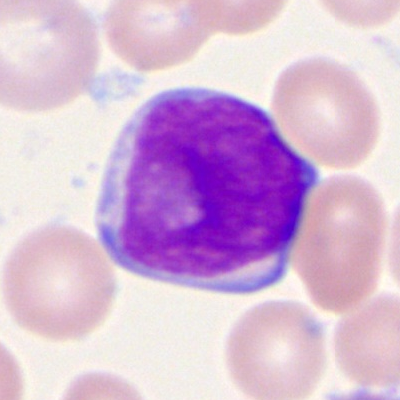Impression → myeloblast.